Bone marrow aspirate smear. Image size 250×250 — 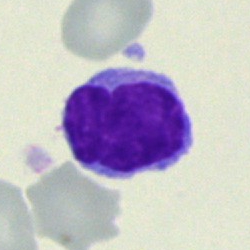Morphological class: lymphocyte.